Bone marrow smear
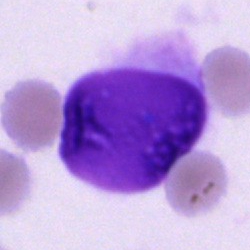
Q: What is shown here?
A: This is an artifact.